Brightfield microscopy, 40× oil immersion; bone marrow smear: 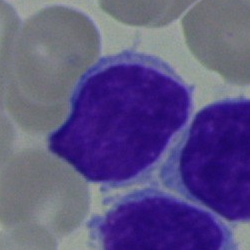

Lymphocyte.